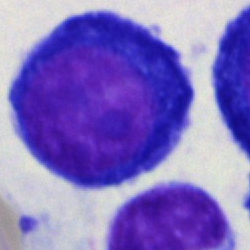The cell shown is a pronormoblast.